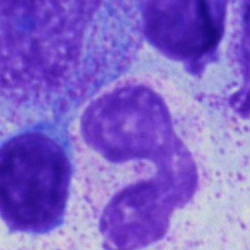

Impression → neutrophil (band).